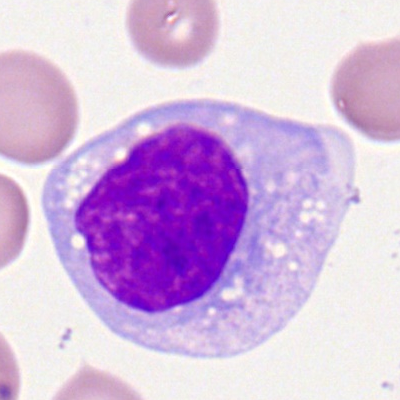Morphology — monocyte.